Bone marrow aspirate smear · cell of interest centered in the field · image size 250×250 — 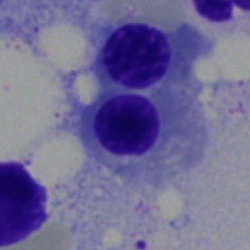

Morphology → nucleated red blood cell.